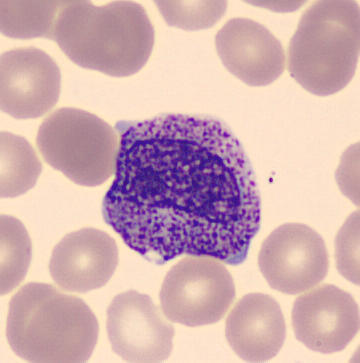Preparation: Peripheral blood film · 360×363 px.
A myelocyte.